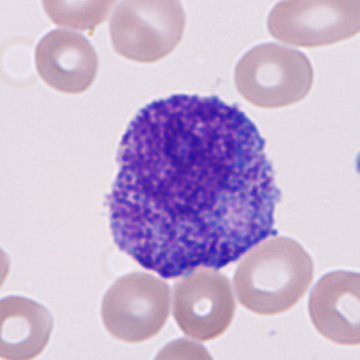 Q: What is shown here?
A: A granulocyte precursor.